Bone marrow aspirate smear; 40× objective, oil immersion; May-Grünwald-Giemsa stain
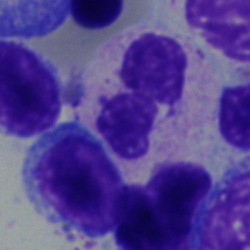
{"cell_type": "polymorphonuclear neutrophil"}